Bone marrow aspirate smear · MGG-stained
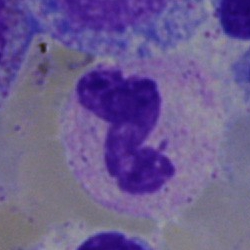 Morphology consistent with a polymorphonuclear neutrophil.